Bone marrow smear.
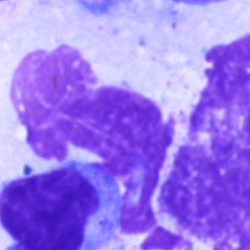Showing an artifact.